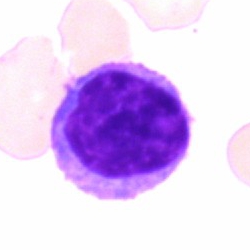 Bone marrow smear showing a lymphocyte.